Bone marrow smear
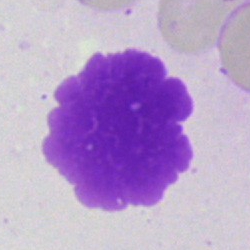
Classification: artifact.